Bone marrow aspirate smear; image size 250×250: 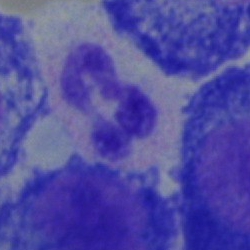
The cell type is segmented neutrophil.